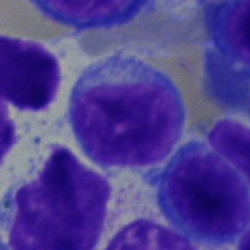 Cell = lymphocyte.